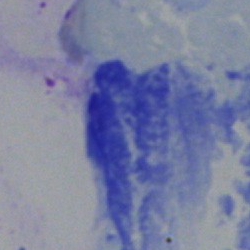

Q: What is shown here?
A: An artefact.